Bone marrow aspirate smear: 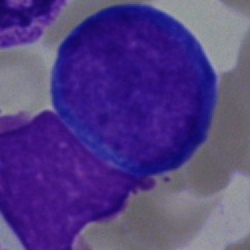

This is a proerythroblast.